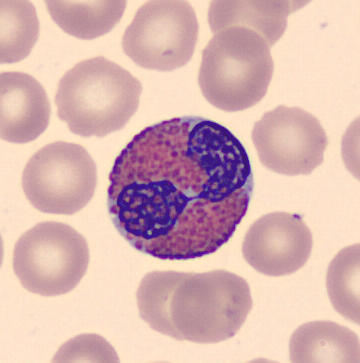 Impression — eosinophilic granulocyte.